Bone marrow smear
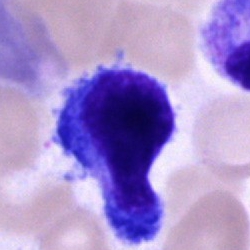

Specimen: bone marrow smear.
Cell: blast.